Bone marrow smear. Brightfield microscopy, 40× oil immersion — 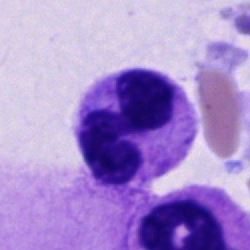Cell — neutrophil (segmented).